Romanowsky-stained; peripheral blood smear:
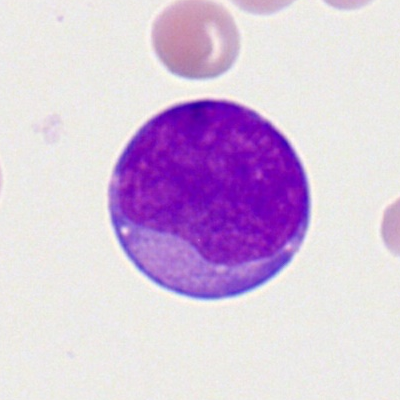Cell at the center identified as a myeloid blast.